Bone marrow aspirate smear. Cropped around one cell. 250 by 250 pixels: 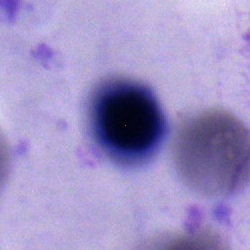

Classification: nucleated red cell.